Bone marrow smear · brightfield microscopy, 40× oil immersion: 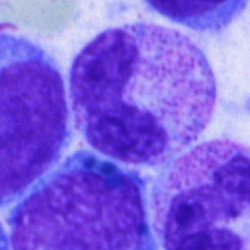 The classification is band-form neutrophil.